Bone marrow aspirate smear. Pappenheim-stained. Field centered on one cell:
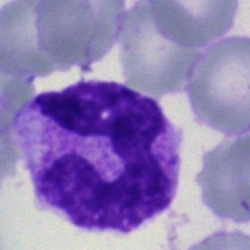
Cell: segmented neutrophil.